Bone marrow smear
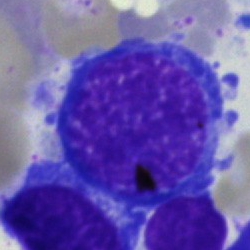
Erythroblast.